360 by 363 pixels; May-Grünwald-Giemsa-stained; peripheral blood smear: 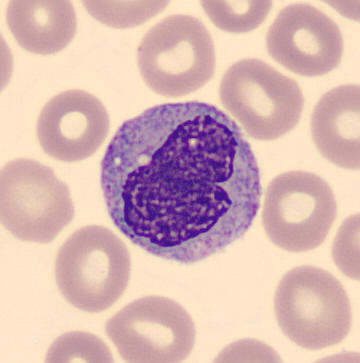
Monocyte.